Bone marrow smear:
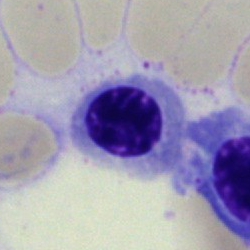
Cell at the center identified as a normoblast.